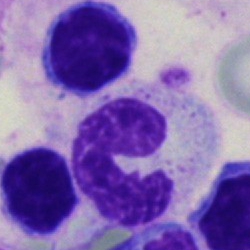 Q: What is the morphological classification of this cell?
A: A stab cell.